Single-cell crop · MGG-stained · bone marrow aspirate smear.
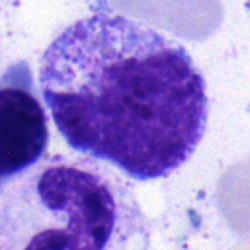 Q: Identify the cell.
A: It is a myelocyte.